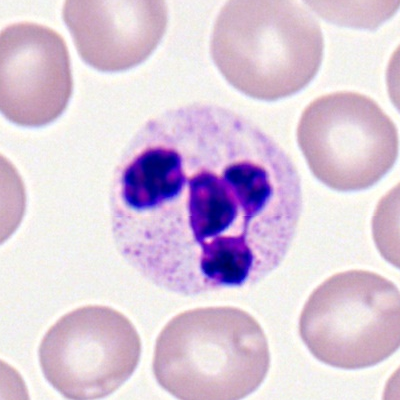 {"cell_type": "polymorphonuclear neutrophil", "lineage": "myeloid"}